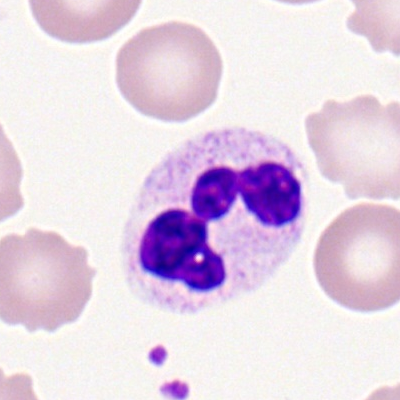
Specimen: peripheral blood smear.
Cell: polymorphonuclear neutrophil.
Lineage: myeloid.